Bone marrow smear — 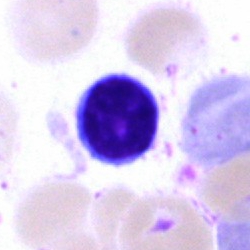
Morphology → lymphocyte.